Peripheral blood smear. 400×400: 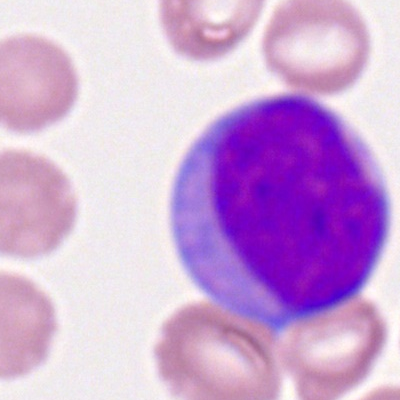

Cell = myeloblast.